Brightfield microscopy, 40× oil immersion · bone marrow smear:
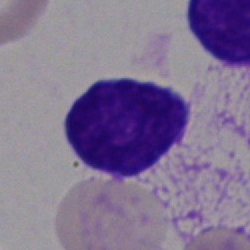Q: What is shown here?
A: This is an artefact.